Bone marrow smear · MGG-stained · cell of interest centered in the field
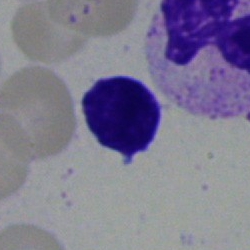Lymphocyte.